100× objective, oil immersion; peripheral blood smear.
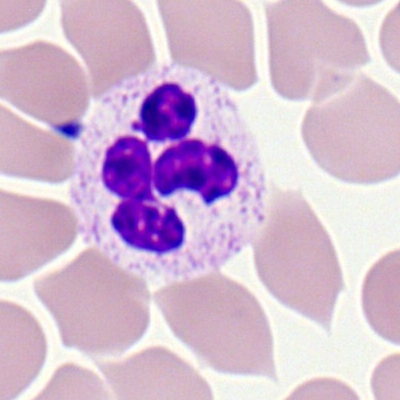

{"cell_type": "neutrophil (segmented)"}